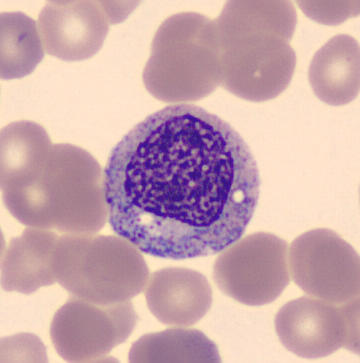
Classification = myelocyte.